Bone marrow smear — 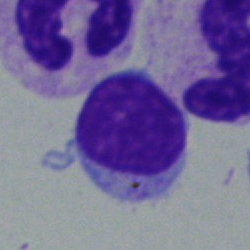Morphology consistent with a lymphocyte.